Peripheral blood film.
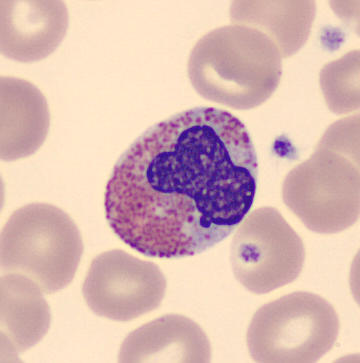
Specimen: peripheral blood smear.
Cell type: eosinophil.